Peripheral blood smear; cell of interest centered in the field.
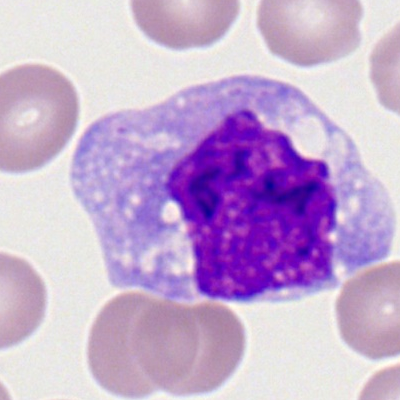Monocyte.